Bone marrow smear. Cell of interest centered in the field:
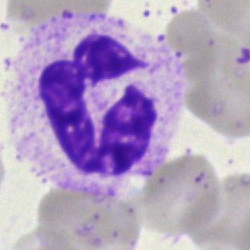

Cell — segmented neutrophil.